Bone marrow smear.
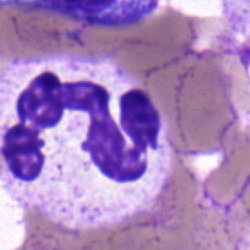Impression → segmented neutrophil.